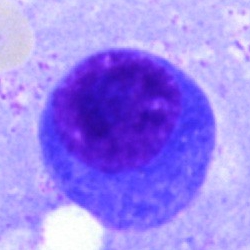
Cell at the center identified as a plasmacyte.